Peripheral blood smear: 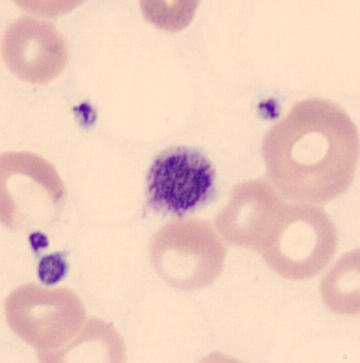
Cell type — thrombocyte.